Bone marrow aspirate smear. Cell of interest centered in the field: 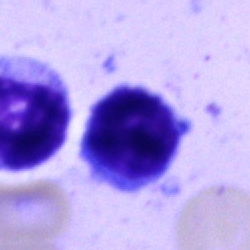 Q: Which cell type is shown here?
A: This is a lymphocyte.